MGG-stained · bone marrow aspirate smear.
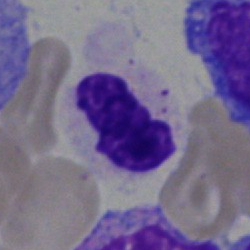A stab cell.